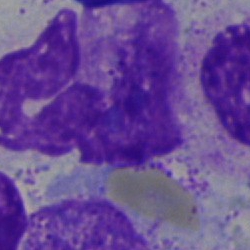
Morphological class = artefact.